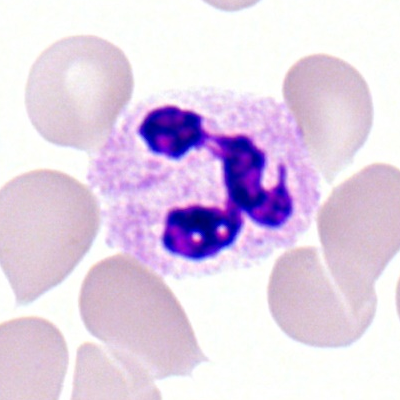

The cell type is neutrophil (segmented).